Pappenheim-stained. Bone marrow smear — 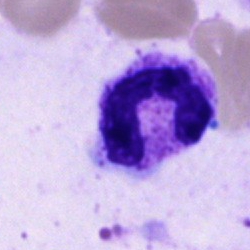

Cell at the center identified as a segmented neutrophil.